May-Grünwald-Giemsa stain · bone marrow aspirate smear: 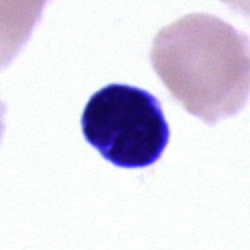
{"cell_type": "lymphocyte", "lineage": "lymphoid"}